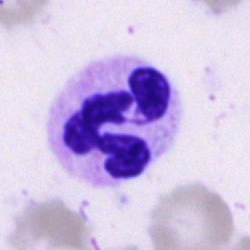

{"cell_type": "polymorphonuclear neutrophil"}